Cropped around one cell; bone marrow smear; brightfield microscopy, 40× oil immersion — 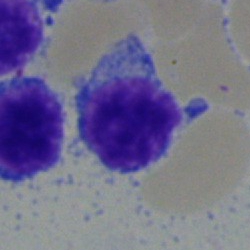 {"cell_type": "lymphocyte"}